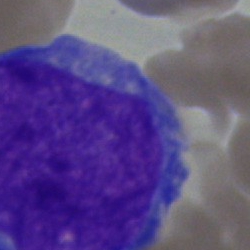

Impression → basophilic granulocyte.